Bone marrow aspirate smear: 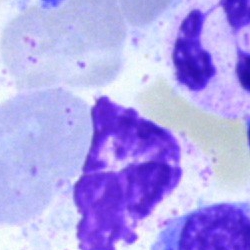 Morphology → artifact.